Bone marrow smear · May-Grünwald-Giemsa/Pappenheim stain · 250×250 px
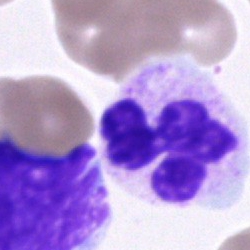Cell — neutrophil (segmented).